Cropped around one cell; May-Grünwald-Giemsa stain; bone marrow aspirate smear:
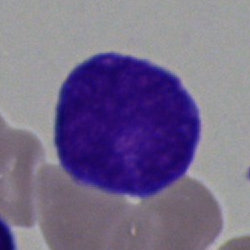

Blast cell.